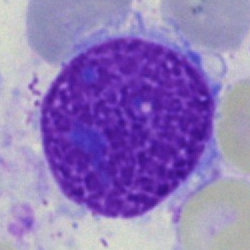

Classification: artefact.